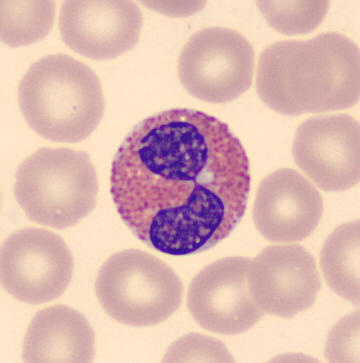
Peripheral blood film.

{"cell_type": "eosinophil", "lineage": "myeloid"}